Bone marrow aspirate smear — 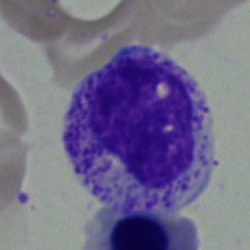The cell type is myelocyte.